Bone marrow smear: 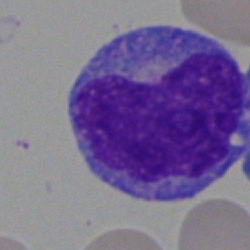 Cell type = monocyte.